Pappenheim-stained. Bone marrow aspirate smear:
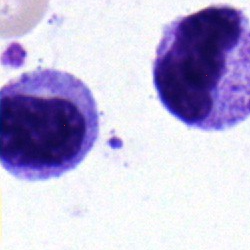
Q: Which cell type is shown here?
A: This is a metamyelocyte.